Bone marrow smear:
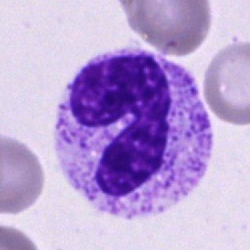 Q: What is the morphological classification of this cell?
A: It is a stab cell.